Bone marrow smear · 40× objective, oil immersion:
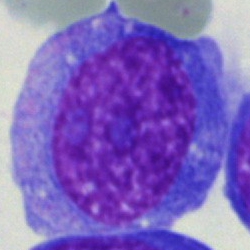Showing a blast.